Field centered on one cell; peripheral blood film
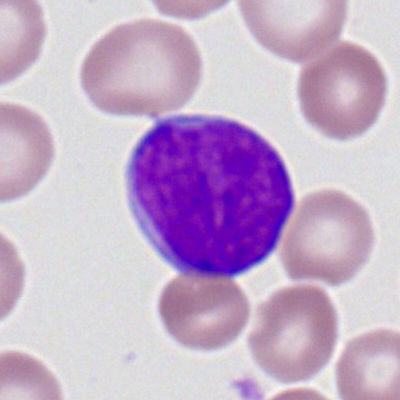

Morphology → myeloblast.